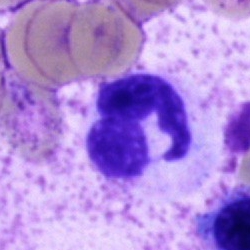
The classification is neutrophil (segmented).